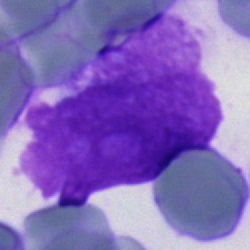

An artifact on a bone marrow smear.